Bone marrow smear
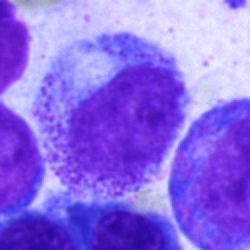
Morphology consistent with a myelocyte.